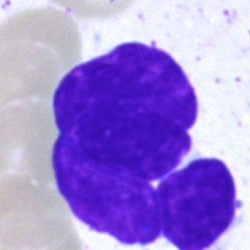
Q: What is shown here?
A: It is an artefact.